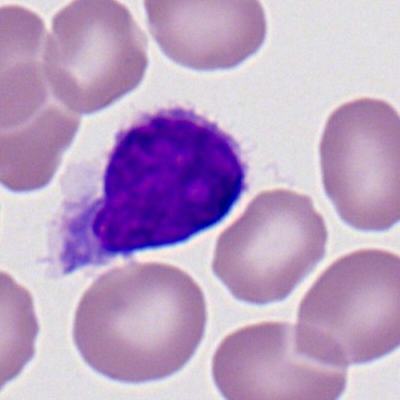The cell type is lymphocyte.